Bone marrow aspirate smear
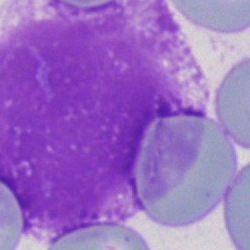
An artifact.